Bone marrow smear.
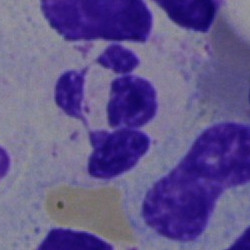Polymorphonuclear neutrophil.